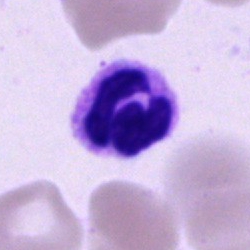
Impression → segmented neutrophil.